Bone marrow smear: 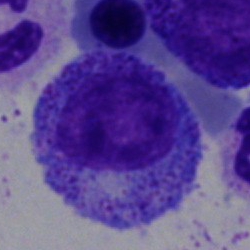

Q: Identify the cell.
A: This is a promyelocyte.